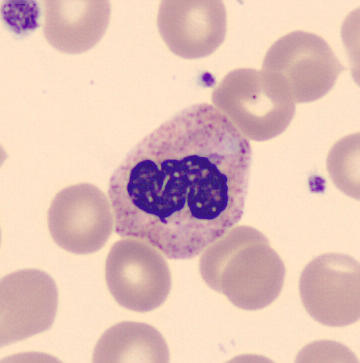 MGG stain; peripheral blood film.

Identified as a neutrophil (segmented).